Bone marrow smear. 250×250:
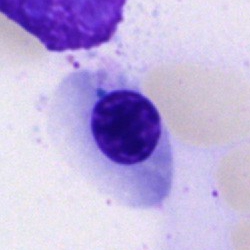

Morphological class: erythroblast.